Bone marrow aspirate smear.
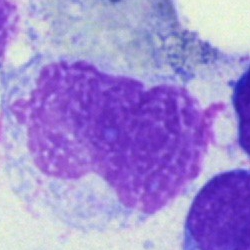
Classification: artifact.